Bone marrow aspirate smear:
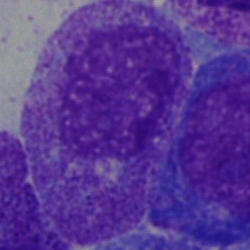 This is a myelocyte.